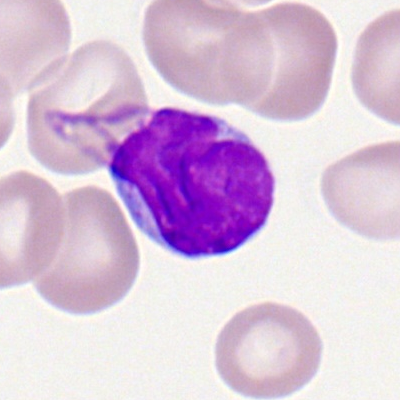Cell at the center identified as a typical lymphocyte.